250 by 250 pixels · bone marrow smear
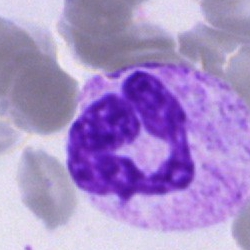
Cell = polymorphonuclear neutrophil.